Bone marrow aspirate smear: 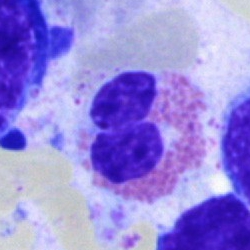 Q: What is shown here?
A: This is an eosinophilic granulocyte.